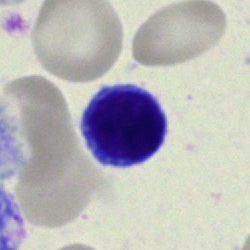
Specimen: bone marrow smear.
Cell: lymphocyte.